MGG-stained; bone marrow smear; brightfield, 40× oil-immersion objective: 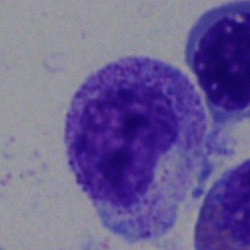A metamyelocyte.